Bone marrow aspirate smear.
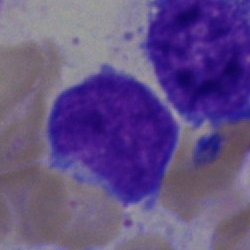
Classification: blast.